Bone marrow smear · May-Grünwald-Giemsa/Pappenheim stain
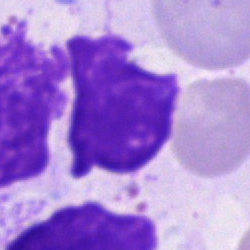
Morphology → artifact.